Bone marrow aspirate smear:
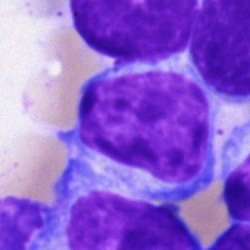
This is a lymphocyte.